250×250; brightfield microscopy, 40× oil immersion; bone marrow smear.
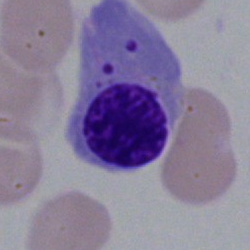 Morphology consistent with a nucleated red cell.